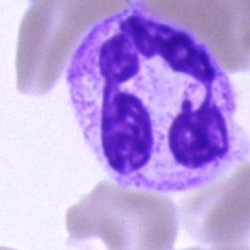
Specimen: bone marrow smear.
Cell type: segmented neutrophil.
Lineage: myeloid.